Bone marrow aspirate smear: 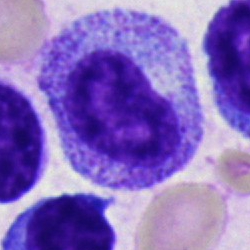
Cell — myelocyte.